250 by 250 pixels; Pappenheim-stained; bone marrow aspirate smear — 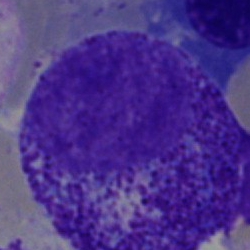
Specimen: bone marrow smear.
Cell type: myelocyte.